Bone marrow aspirate smear:
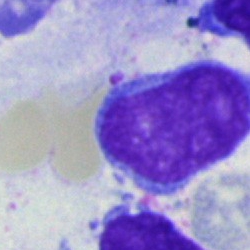

Q: What is shown here?
A: A blast cell.